Bone marrow smear
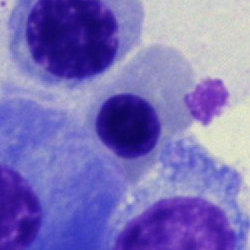

{"cell_type": "nucleated red blood cell", "lineage": "erythroid"}